May-Grünwald-Giemsa/Pappenheim stain. Bone marrow aspirate smear: 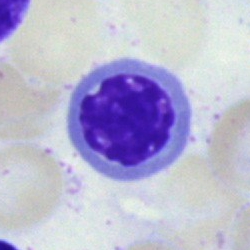Cell type: nucleated red cell.